Bone marrow aspirate smear: 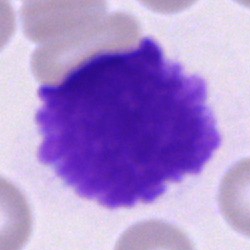Q: What is shown here?
A: This is an artefact.